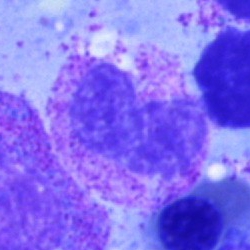

A band-form neutrophil on a bone marrow smear.